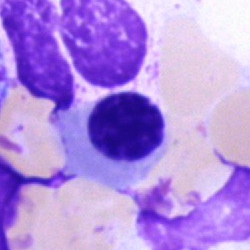
Q: Identify the cell.
A: An erythroblast.